Peripheral blood film — 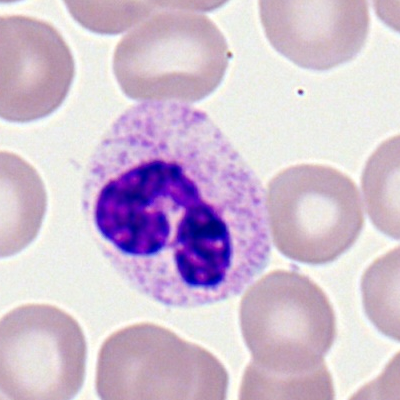Cell type = segmented neutrophil.